Bone marrow smear:
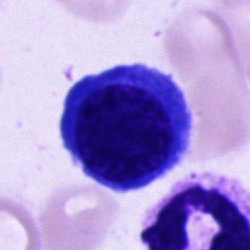
This is a nucleated red cell.